Bone marrow smear — 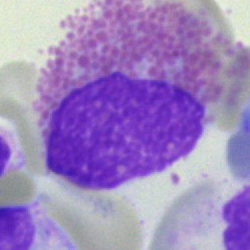
Morphological class — eosinophilic granulocyte.